Bone marrow aspirate smear.
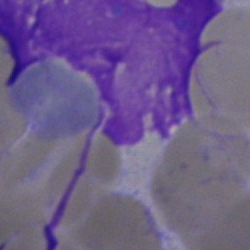
Morphological class: artifact.